Bone marrow smear.
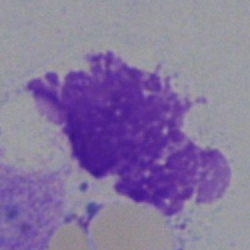

{"cell_type": "artefact"}